Bone marrow aspirate smear. May-Grünwald-Giemsa/Pappenheim stain.
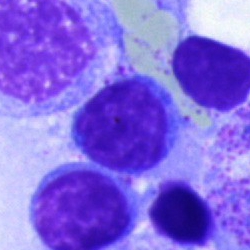
Q: What is shown here?
A: It is a lymphocyte.